Peripheral blood smear; Romanowsky stain; image size 400×400:
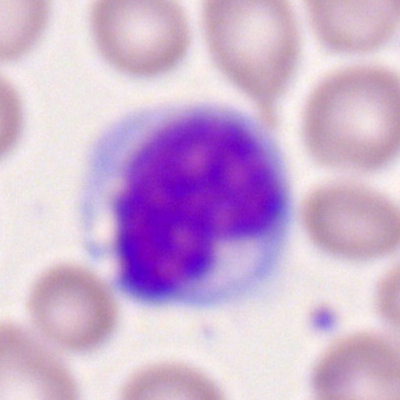

Morphology — monocyte.